Bone marrow aspirate smear. 250 by 250 pixels:
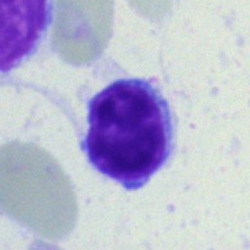
The cell is lymphocyte.